Bone marrow smear. 40× objective, oil immersion
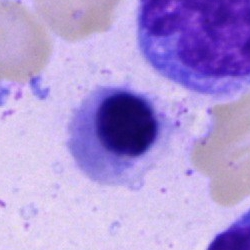
Showing a nucleated red blood cell.